Peripheral blood film — 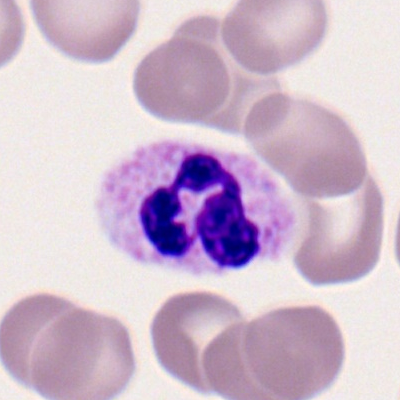 Q: Identify the cell.
A: A neutrophil (segmented).